Bone marrow aspirate smear. Brightfield, 40× oil-immersion objective: 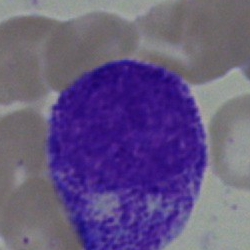
Q: Identify the cell.
A: This is a myelocyte.